Bone marrow smear:
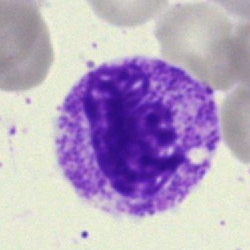
The cell is metamyelocyte.